100× objective, oil immersion. Peripheral blood film
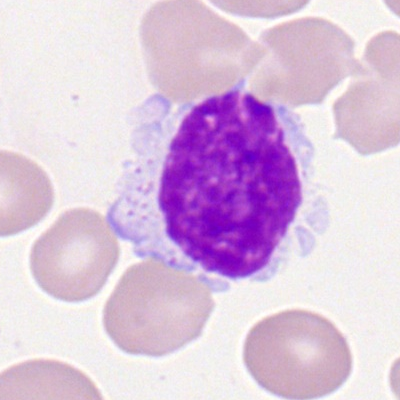 Morphological class = typical lymphocyte.